Bone marrow smear: 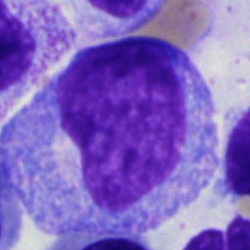 A progranulocyte.